Bone marrow smear · 250×250 px
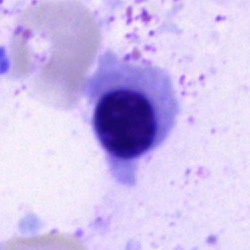

A normoblast.